Bone marrow aspirate smear
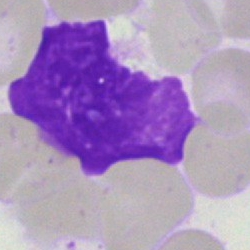Morphology — artefact.